Bone marrow smear
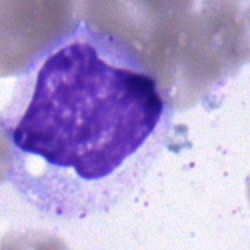Morphology — myelocyte.